Bone marrow smear.
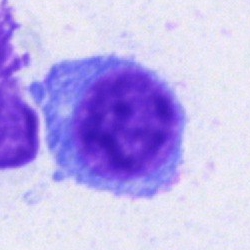
Morphology consistent with a lymphocyte.